Bone marrow smear.
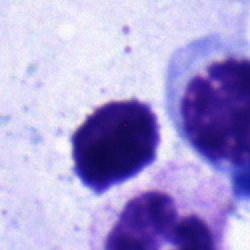 Erythroblast.